Bone marrow smear: 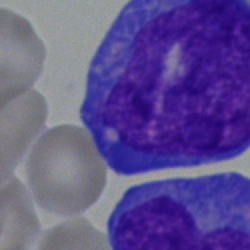 A blast.